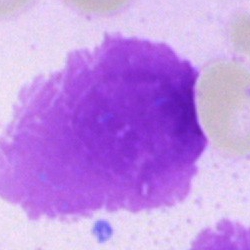
Q: What is shown here?
A: An artefact.